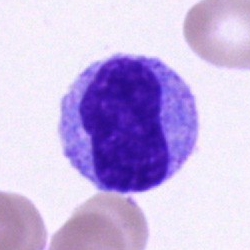

Specimen: bone marrow aspirate smear.
Cell type: unidentifiable cell.